Bone marrow aspirate smear. Field centered on one cell. MGG-stained: 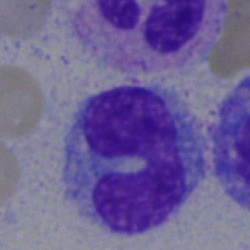

Monocyte.